Bone marrow smear. May-Grünwald-Giemsa/Pappenheim stain
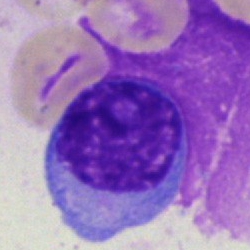 Cell — lymphocyte.